Bone marrow smear:
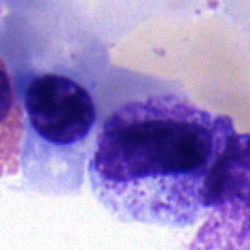

Classification — myelocyte.